Bone marrow smear — 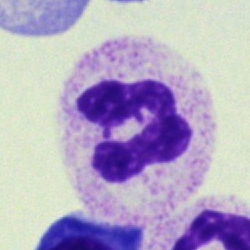 Q: What is the morphological classification of this cell?
A: A polymorphonuclear neutrophil.